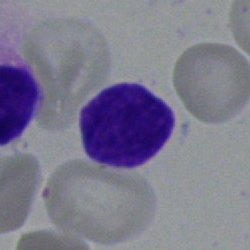 A lymphocyte.